Bone marrow smear
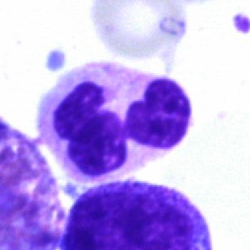Q: What is shown here?
A: This is a polymorphonuclear neutrophil.